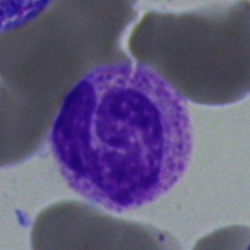 Impression → stab cell.